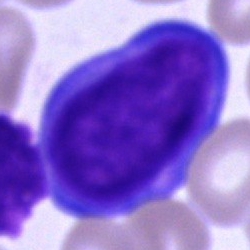
Showing a blast.